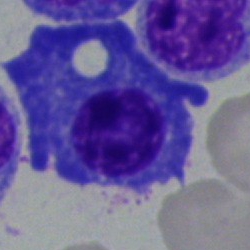Cell — plasmacyte.